Bone marrow smear; brightfield microscopy, 40× oil immersion
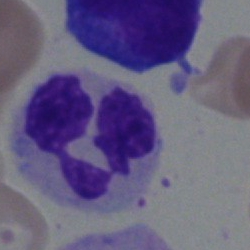

Specimen: bone marrow aspirate smear.
Morphological class: segmented neutrophil.